Brightfield microscopy, 40× oil immersion; bone marrow aspirate smear.
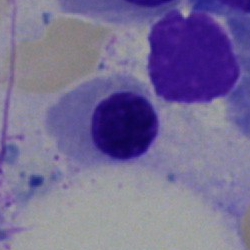Impression → normoblast.